Peripheral blood film. Romanowsky stain — 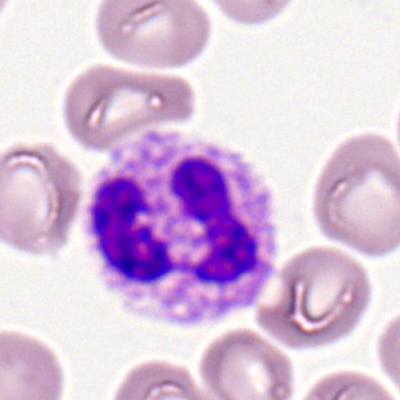

Showing a neutrophil (segmented).